Bone marrow aspirate smear.
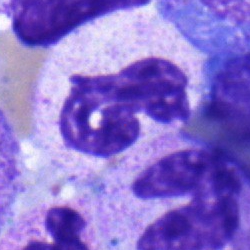
Neutrophil (segmented).